Peripheral blood smear: 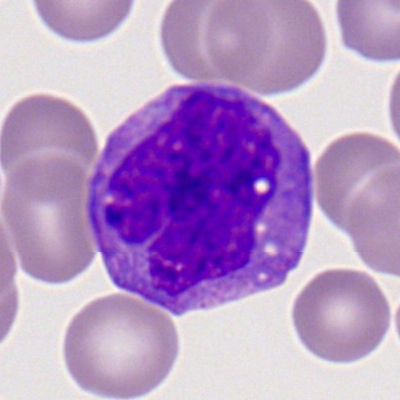
Q: Which cell type is shown here?
A: A monocyte.